May-Grünwald-Giemsa stain · bone marrow smear.
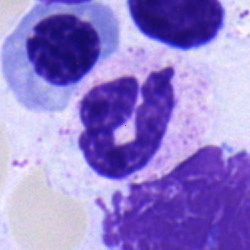 Classification: polymorphonuclear neutrophil.